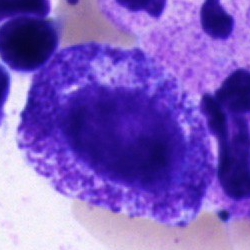

Cell at the center identified as a promyelocyte.